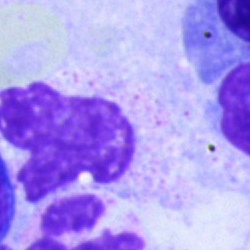 {"cell_type": "artifact"}